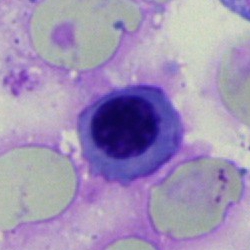

A normoblast on a bone marrow smear.